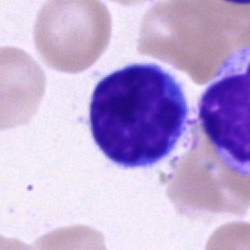 Lymphocyte.